Bone marrow aspirate smear. Pappenheim-stained.
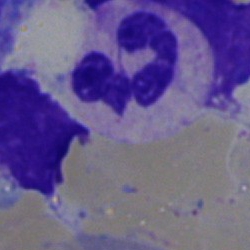 Segmented neutrophil.